MGG-stained · 250×250 px · bone marrow smear — 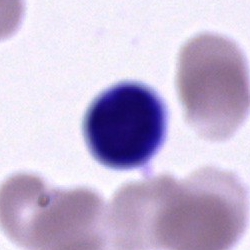

Q: What type of cell is this?
A: An unidentifiable cell.